Bone marrow aspirate smear; cell of interest centered in the field.
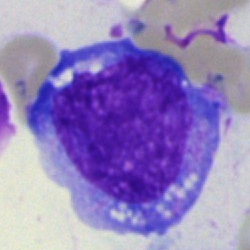

Morphology consistent with a blast.